Bone marrow aspirate smear: 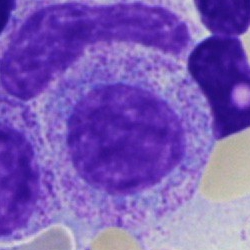

Specimen: bone marrow smear.
Cell type: myelocyte.
Lineage: myeloid.